Bone marrow aspirate smear; cropped around one cell: 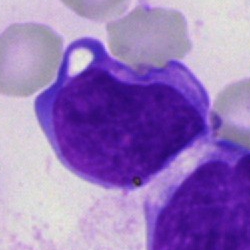

Impression → blast.